Bone marrow aspirate smear · MGG-stained · cell of interest centered in the field
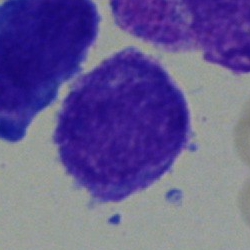

The cell shown is a blast.